Bone marrow smear.
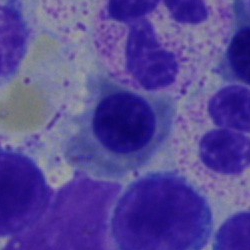
Specimen: bone marrow aspirate smear.
Morphological class: erythroblast.
Lineage: erythroid.